Bone marrow smear: 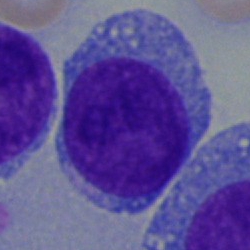
Q: Which cell type is shown here?
A: This is a blast.